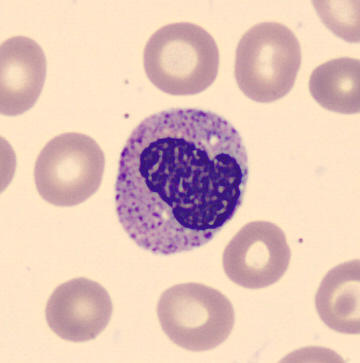
Morphological class — metamyelocyte.